Bone marrow smear: 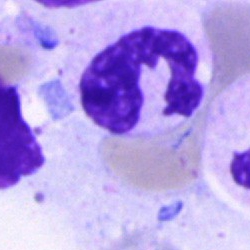Q: Which cell type is shown here?
A: It is a segmented neutrophil.